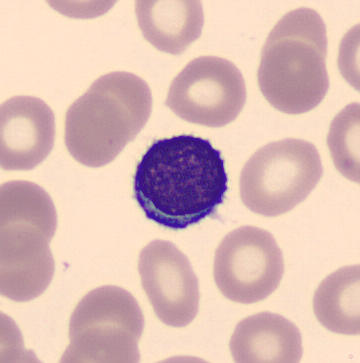
Cropped around one cell · peripheral blood film.
Showing a lymphocyte.